Cell of interest centered in the field · 40× oil immersion · bone marrow aspirate smear: 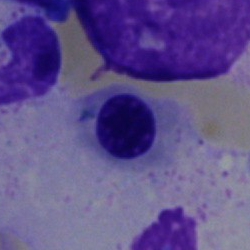 Cell type — nucleated red blood cell.